Brightfield microscopy, 40× oil immersion; bone marrow smear.
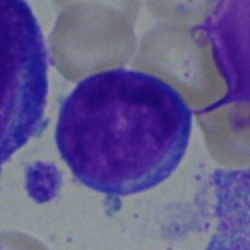 Q: Identify the cell.
A: A blast.